Cropped around one cell; bone marrow aspirate smear: 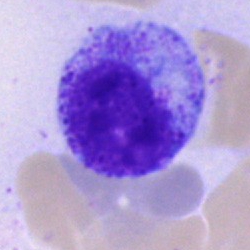 Classification: myelocyte.